Bone marrow aspirate smear; MGG-stained; 250×250
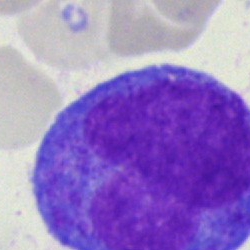 A progranulocyte.